Cropped around one cell · bone marrow smear
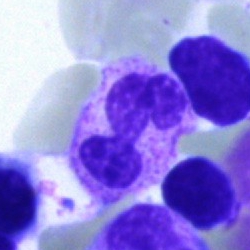

Specimen: bone marrow aspirate smear.
Classification: polymorphonuclear neutrophil.